40× objective, oil immersion · bone marrow smear · 250 by 250 pixels:
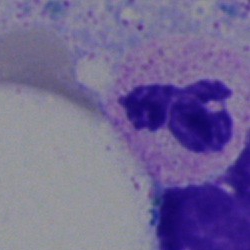A neutrophil (segmented).